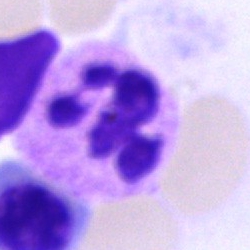 Q: What type of cell is this?
A: A polymorphonuclear neutrophil.